100× objective, oil immersion · peripheral blood film.
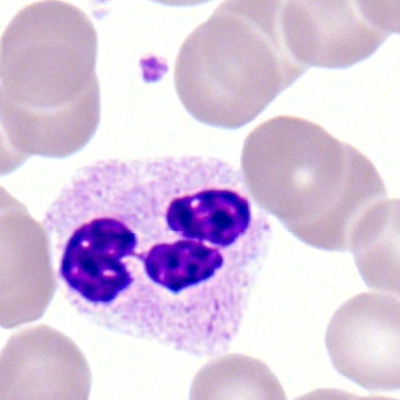 Showing a neutrophil (segmented).